Bone marrow smear:
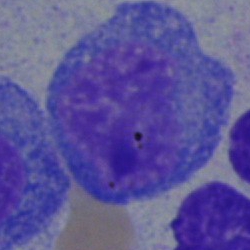

{"cell_type": "blast"}